May-Grünwald-Giemsa stain; bone marrow smear — 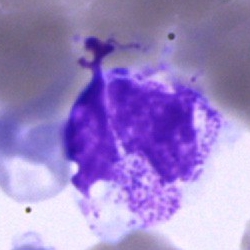

Morphology → neutrophil (segmented).